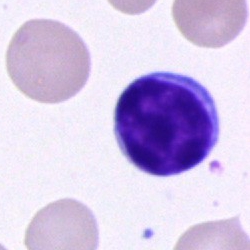 The cell shown is a lymphocyte.